Bone marrow aspirate smear — 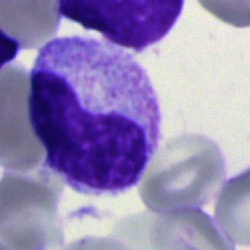

The cell shown is a metamyelocyte.